Bone marrow smear; cropped around one cell
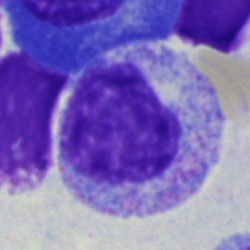

This is a myelocyte.